Peripheral blood smear:
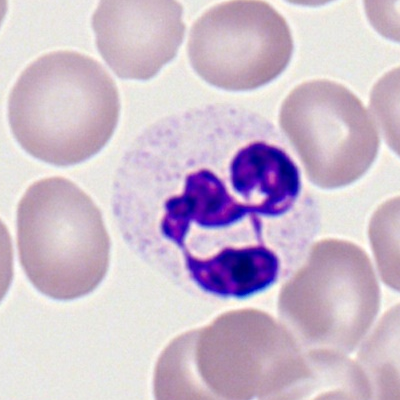

Morphological class = polymorphonuclear neutrophil.